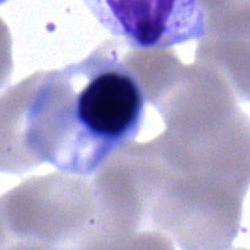

Specimen: bone marrow smear.
Morphological class: normoblast.
Lineage: erythroid.